Brightfield microscopy, 40× oil immersion. 250×250. Bone marrow smear.
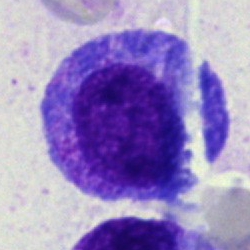
Specimen: bone marrow aspirate smear.
Cell type: promyelocyte.